Peripheral blood smear:
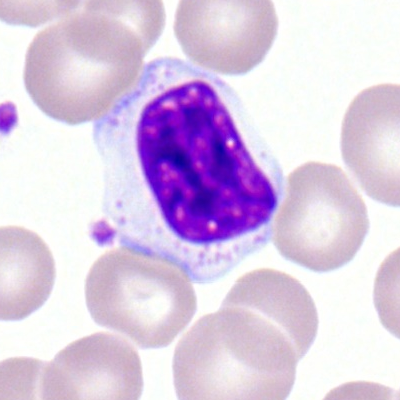Q: What is the morphological classification of this cell?
A: This is a lymphocyte.